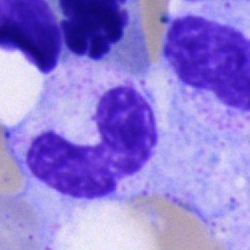 Q: What is the morphological classification of this cell?
A: It is a band neutrophil.